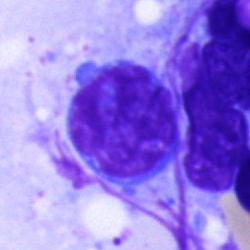
Morphological class = lymphocyte.